Brightfield, 40× oil-immersion objective · bone marrow smear · MGG-stained
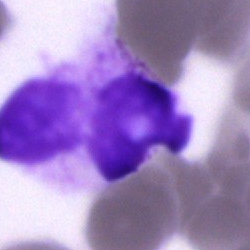
Specimen: bone marrow aspirate smear.
Classification: unidentifiable cell.